May-Grünwald-Giemsa/Pappenheim stain · bone marrow aspirate smear: 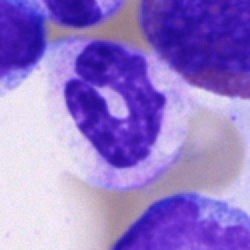
Q: Which cell type is shown here?
A: It is a neutrophil (band).